Bone marrow aspirate smear. 250×250 px
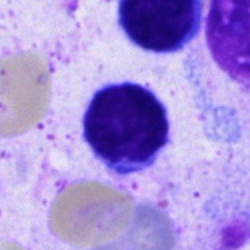Cell = lymphocyte.